Bone marrow aspirate smear. Single-cell crop
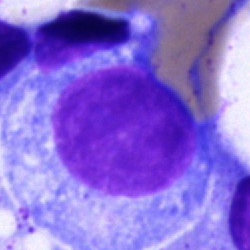

The classification is blast cell.